Pappenheim-stained; bone marrow aspirate smear; 40× objective, oil immersion:
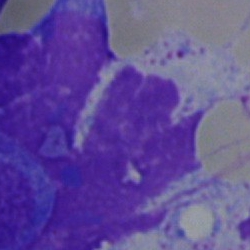 Classification = artifact.